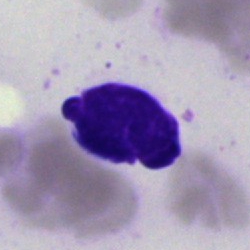
Cell: artefact.